Bone marrow aspirate smear: 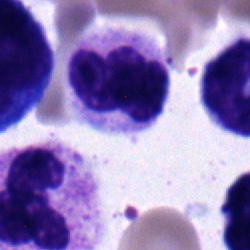
The cell shown is a polymorphonuclear neutrophil.